Bone marrow smear.
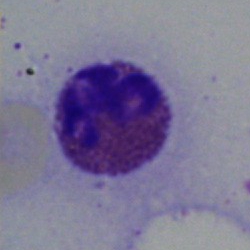Q: Which cell type is shown here?
A: Eosinophilic granulocyte.